40× objective, oil immersion; bone marrow aspirate smear — 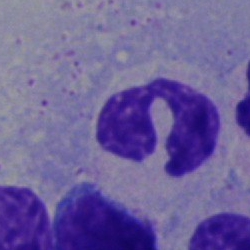
Specimen: bone marrow smear.
Cell: segmented neutrophil.
Lineage: myeloid.